May-Grünwald-Giemsa-stained. Peripheral blood film
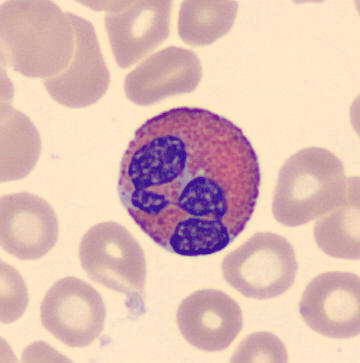Morphology — eosinophilic granulocyte.